Peripheral blood smear; 400×400 px.
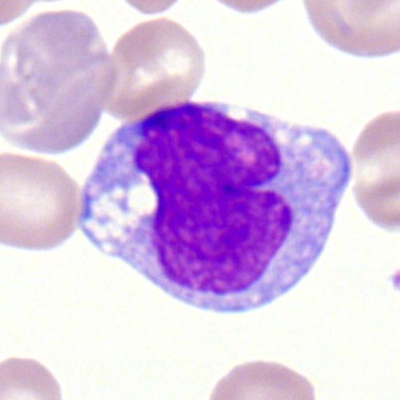{"cell_type": "monocyte"}